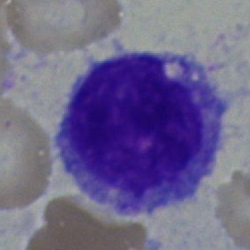 Specimen: bone marrow smear.
Cell: monocyte.